Field centered on one cell · bone marrow smear · brightfield, 40× oil-immersion objective.
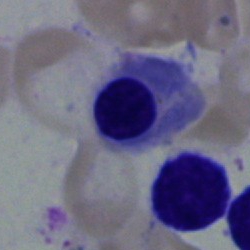 Specimen: bone marrow smear.
Morphological class: erythroblast.
Lineage: erythroid.